250×250 px. Bone marrow aspirate smear: 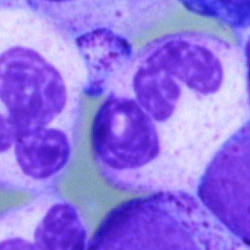

Specimen: bone marrow smear.
Cell: polymorphonuclear neutrophil.
Lineage: myeloid.